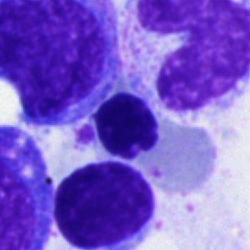

{"cell_type": "nucleated red cell"}